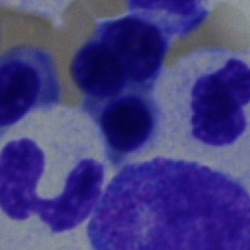Cell = nucleated red cell.